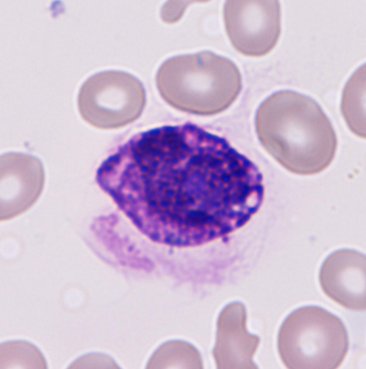

Cell type: basophilic granulocyte. Preparation: Peripheral blood film · automated cell imaging (CellaVision DM96) · field centered on one cell.